Bone marrow aspirate smear — 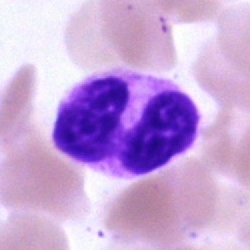

Morphological class: polymorphonuclear neutrophil.